Bone marrow aspirate smear.
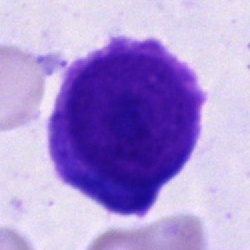Morphological class: plasmacyte.